Bone marrow aspirate smear · 250×250
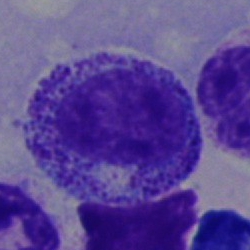
Morphological class: myelocyte.